Bone marrow aspirate smear — 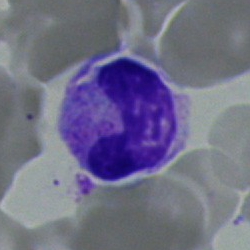Morphology consistent with a band neutrophil.